Image size 250×250; bone marrow aspirate smear — 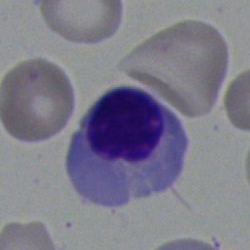 This is an erythroblast.